Bone marrow aspirate smear
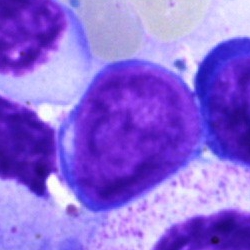

Q: Identify the cell.
A: It is a lymphocyte.